Bone marrow smear. Brightfield microscopy, 40× oil immersion
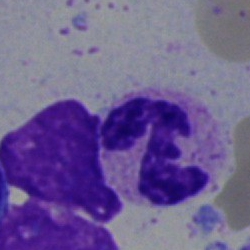
Cell type — segmented neutrophil.